Bone marrow aspirate smear.
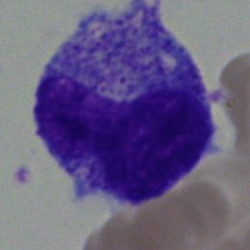Morphology consistent with a metamyelocyte.